Bone marrow aspirate smear; field centered on one cell:
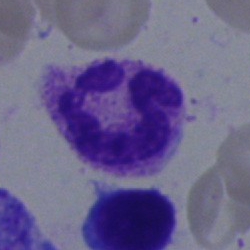

Cell: segmented neutrophil.